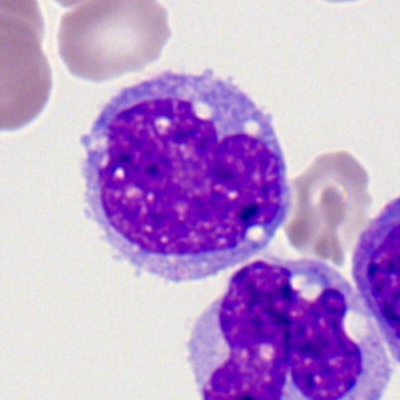
Single-cell crop from a peripheral blood smear: monocyte.